Bone marrow aspirate smear. 250×250 px
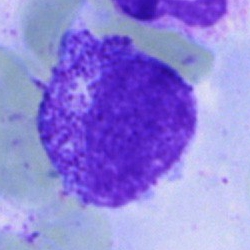
Showing a myelocyte.